Bone marrow aspirate smear · 40× oil immersion:
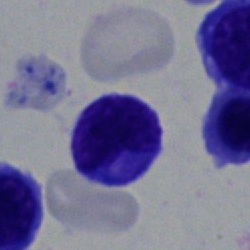
Cell at the center identified as a lymphocyte.